Bone marrow smear. Brightfield, 40× oil-immersion objective.
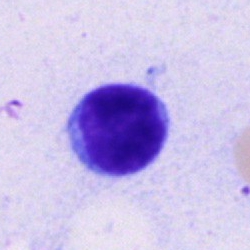
{"cell_type": "lymphocyte", "lineage": "lymphoid"}